Bone marrow smear. May-Grünwald-Giemsa/Pappenheim stain:
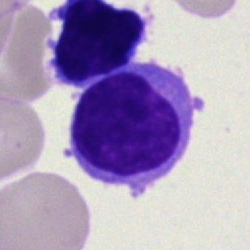The cell type is lymphocyte.